MGG-stained. Bone marrow smear. Brightfield, 40× oil-immersion objective
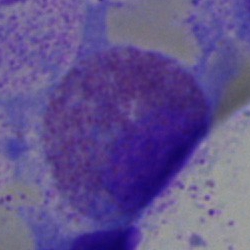
{"cell_type": "eosinophil"}